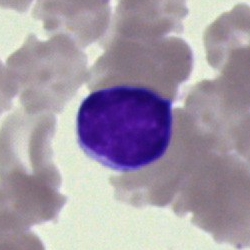
Q: What is shown here?
A: This is an artefact.